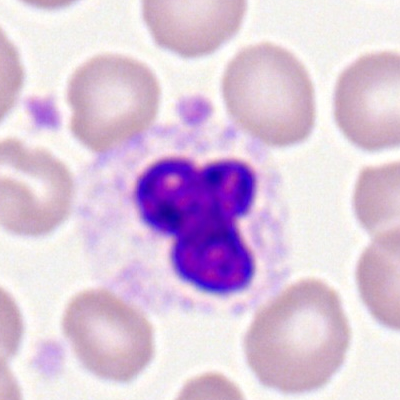
Cell type — segmented neutrophil.